Bone marrow aspirate smear — 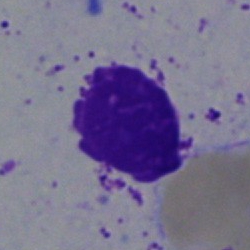
Specimen: bone marrow aspirate smear.
Cell: artifact.